Peripheral blood film:
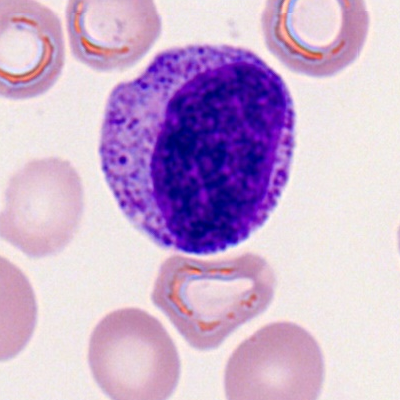 Progranulocyte.